40× objective, oil immersion. Bone marrow smear.
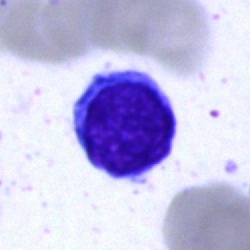
Morphology consistent with a lymphocyte.